Bone marrow smear — 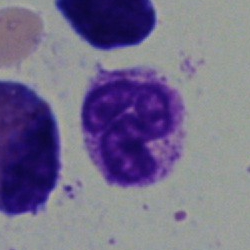This is a segmented neutrophil.